Bone marrow smear. Image size 250×250: 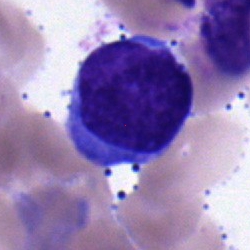 Lymphocyte.